Bone marrow aspirate smear
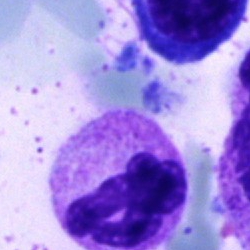

Cell: polymorphonuclear neutrophil.